Bone marrow smear
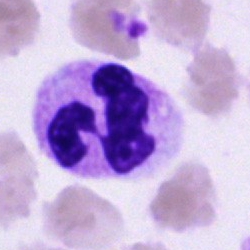 {"cell_type": "segmented neutrophil"}